Bone marrow smear: 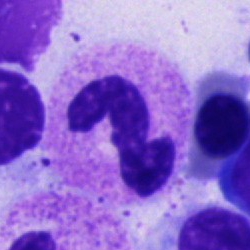

Specimen: bone marrow smear.
Cell type: polymorphonuclear neutrophil.
Lineage: myeloid.